Bone marrow smear
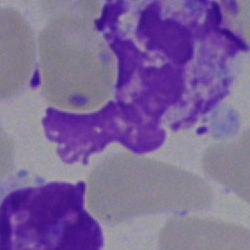
Morphology → artefact.